Bone marrow smear:
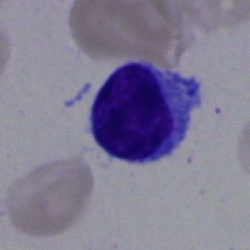{"cell_type": "lymphocyte", "lineage": "lymphoid"}